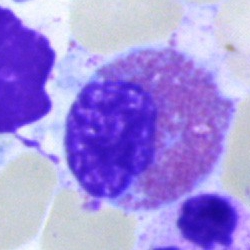 Cell: eosinophil.